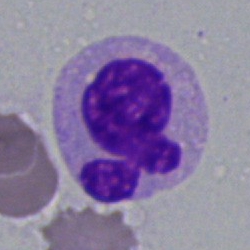Morphology consistent with a polymorphonuclear neutrophil.